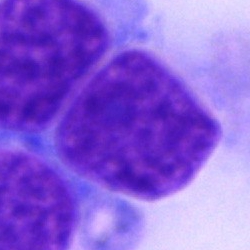 Q: What is shown here?
A: This is an artefact.